250 by 250 pixels. Bone marrow aspirate smear: 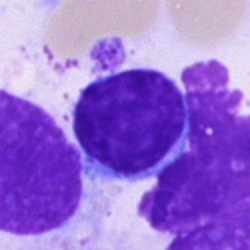Cell type = lymphocyte.